Bone marrow smear: 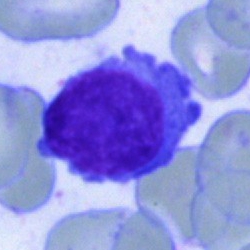
Q: What cell is this?
A: A plasmacyte.